Bone marrow smear · May-Grünwald-Giemsa/Pappenheim stain.
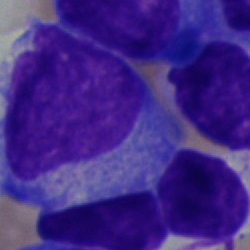
Showing a plasma cell.